Bone marrow smear
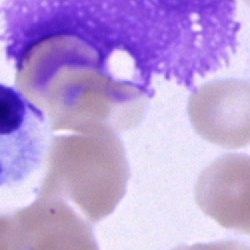

Showing an artefact.